Cropped around one cell; bone marrow aspirate smear.
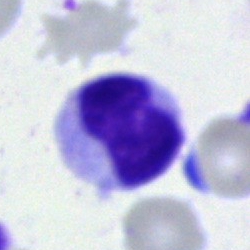Stab cell.